Single-cell crop; bone marrow aspirate smear: 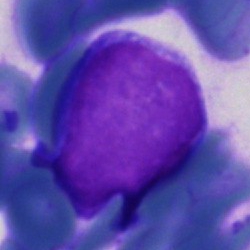Showing a blast.